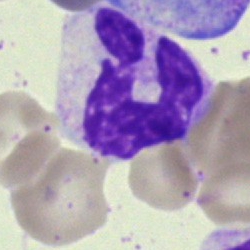 A polymorphonuclear neutrophil.